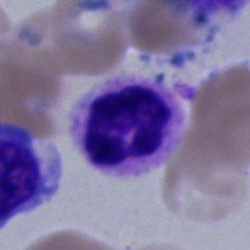Morphology — unidentifiable cell.